Bone marrow aspirate smear; May-Grünwald-Giemsa stain; image size 250×250:
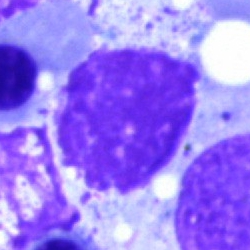
Morphology — artefact.